Field centered on one cell. Bone marrow smear.
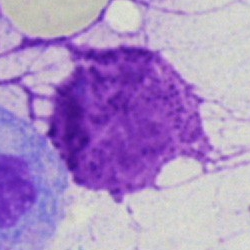
Specimen: bone marrow aspirate smear.
Classification: artifact.